Bone marrow smear: 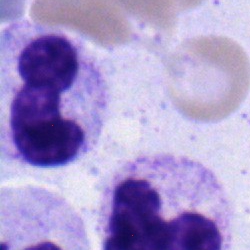

The cell shown is a neutrophil (segmented).